Pappenheim-stained · 40× objective, oil immersion · bone marrow aspirate smear:
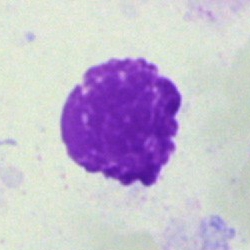

Cell type: artifact.